Bone marrow smear
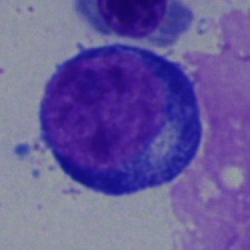

{"cell_type": "pronormoblast"}